Bone marrow smear
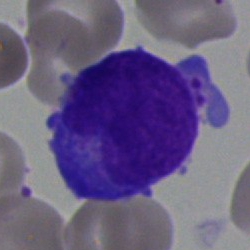

Specimen: bone marrow aspirate smear.
Cell: blast cell.